May-Grünwald-Giemsa stain · 250×250 px · bone marrow smear:
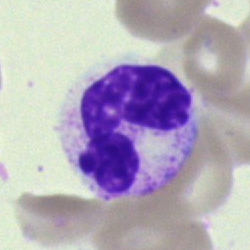 Cell at the center identified as a polymorphonuclear neutrophil.